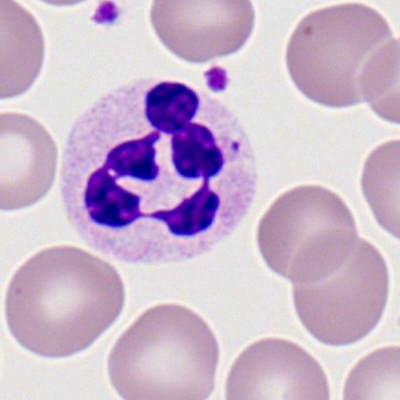 The cell shown is a polymorphonuclear neutrophil.